Bone marrow smear:
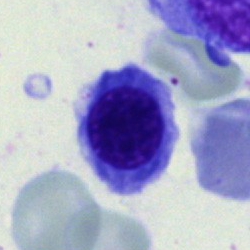 Specimen: bone marrow smear.
Cell type: normoblast.
Lineage: erythroid.